Bone marrow aspirate smear.
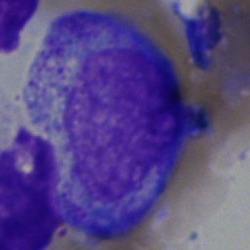 Q: Which cell type is shown here?
A: It is a promyelocyte.